Bone marrow aspirate smear; Pappenheim-stained — 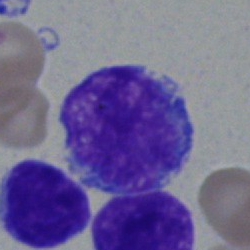This is a lymphocyte.